May-Grünwald-Giemsa stain; bone marrow smear; 250×250 px.
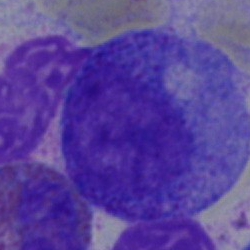 Cell at the center identified as a progranulocyte.